Romanowsky stain. 100× oil immersion, 14.14 px/µm. Peripheral blood smear — 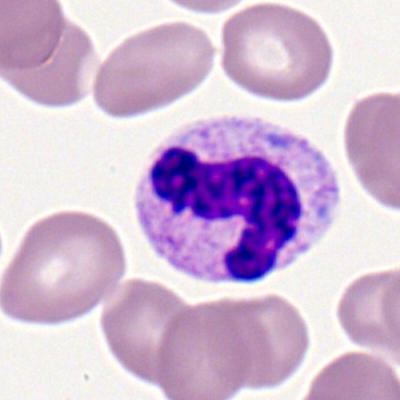

Cell at the center identified as a polymorphonuclear neutrophil.